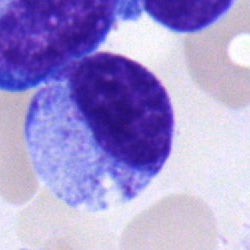Cell at the center identified as a myelocyte.